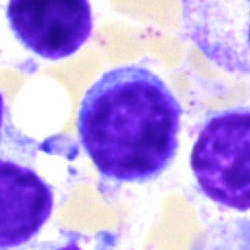Bone marrow smear showing a lymphocyte.